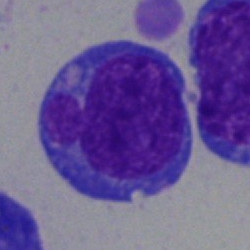
The cell is blast cell.